250 by 250 pixels; brightfield microscopy, 40× oil immersion; bone marrow aspirate smear.
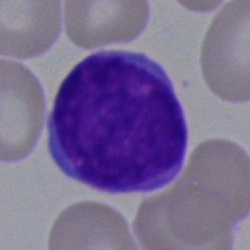
Morphology consistent with a blast cell.